Bone marrow aspirate smear · May-Grünwald-Giemsa stain:
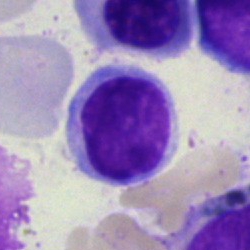A lymphocyte.